Bone marrow smear: 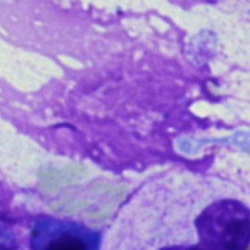

Classification — artifact.